Bone marrow smear.
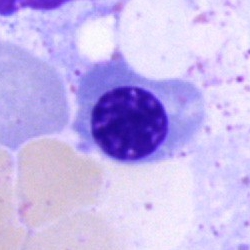
Morphological class: nucleated red cell.